Bone marrow aspirate smear:
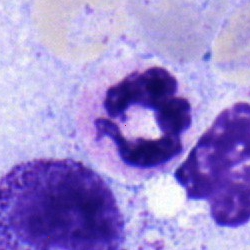
Morphology → segmented neutrophil.